Bone marrow smear:
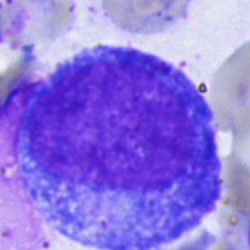
The cell shown is a progranulocyte.